Pappenheim-stained · bone marrow smear — 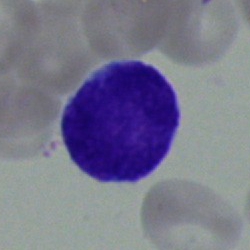
Classification = blast.